Bone marrow aspirate smear. Brightfield microscopy, 40× oil immersion.
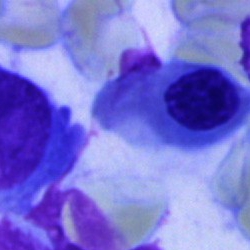Morphology — normoblast.